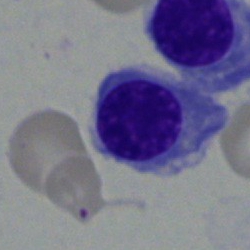
Nucleated red blood cell.